Bone marrow aspirate smear — 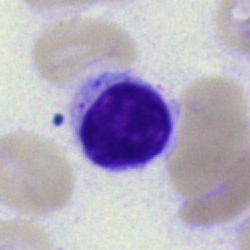Cell: lymphocyte.